Bone marrow smear: 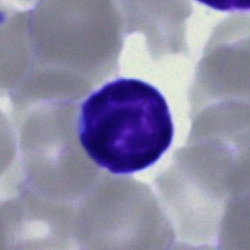 Q: Identify the cell.
A: It is a lymphocyte.